Brightfield, 40× oil-immersion objective; bone marrow smear; 250×250 px: 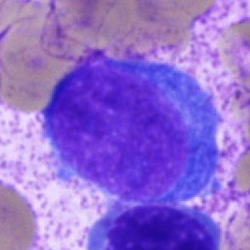
Specimen: bone marrow aspirate smear.
Classification: blast.